40× oil immersion. Bone marrow aspirate smear.
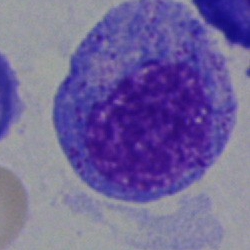
{"cell_type": "promyelocyte", "lineage": "myeloid"}